Bone marrow smear — 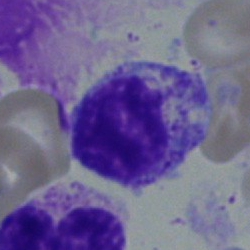The cell shown is a myelocyte.